Bone marrow aspirate smear; 40× oil immersion
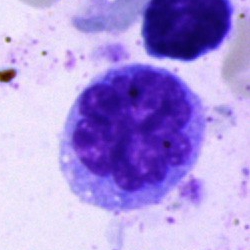 Q: Identify the cell.
A: This is a monocyte.